Single-cell crop; bone marrow aspirate smear — 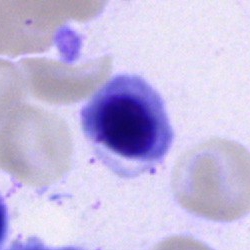

Nucleated red blood cell.